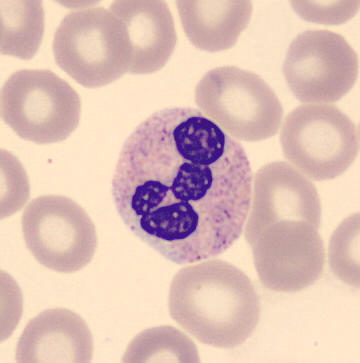

Single-cell crop from a peripheral blood smear: segmented neutrophil.